Cropped around one cell · bone marrow smear · 40× objective, oil immersion.
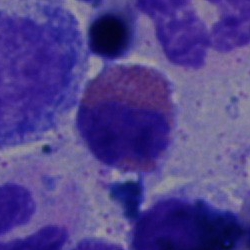

Specimen: bone marrow smear.
Cell type: eosinophil.
Lineage: myeloid.